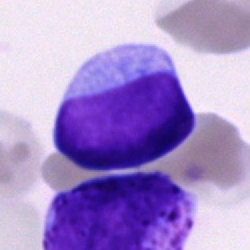Cell = blast cell.